Bone marrow aspirate smear — 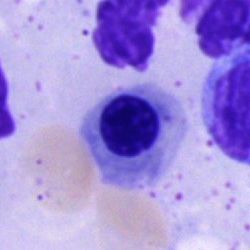 This is a nucleated red blood cell.